40× oil immersion. Cropped around one cell. Bone marrow smear.
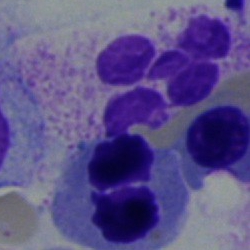 Showing a polymorphonuclear neutrophil.